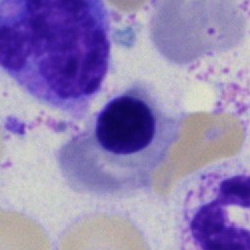 Morphology — blast cell.